Bone marrow smear:
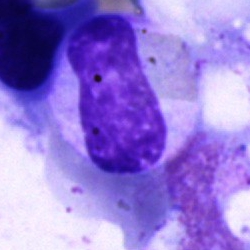 This is an artifact.